Bone marrow smear — 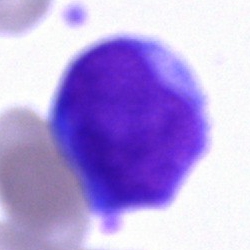 Q: What is shown here?
A: This is a blast.